Bone marrow aspirate smear · 250×250 px · brightfield, 40× oil-immersion objective: 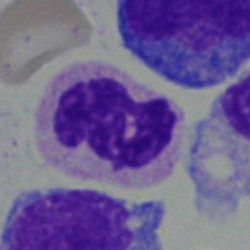
Morphological class — neutrophil (segmented).